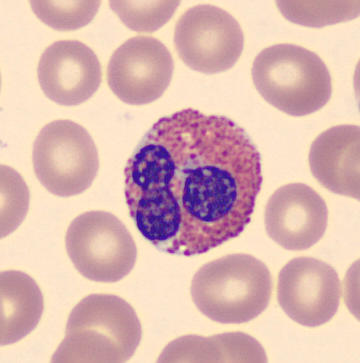 Image: Peripheral blood smear.

The cell shown is an eosinophil.